Bone marrow aspirate smear: 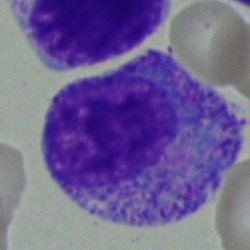Specimen: bone marrow aspirate smear.
Cell: progranulocyte.
Lineage: myeloid.